Bone marrow aspirate smear — 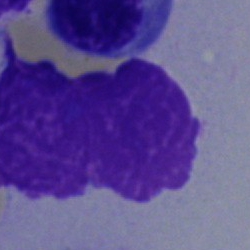Q: What is shown here?
A: An artefact.